Bone marrow aspirate smear.
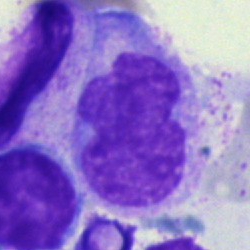Q: What type of cell is this?
A: It is a monocyte.